Peripheral blood smear: 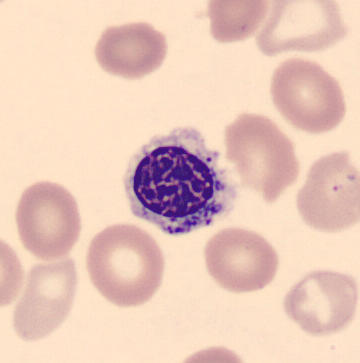
This is an erythroblast.